Bone marrow aspirate smear — 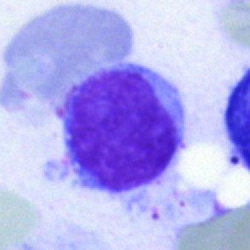

The classification is lymphocyte.